Bone marrow smear — 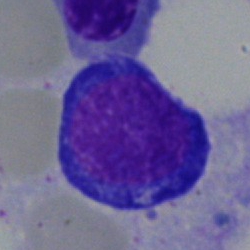

Q: What type of cell is this?
A: It is an erythroblast.